Bone marrow smear — 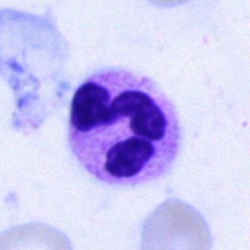This is a polymorphonuclear neutrophil.